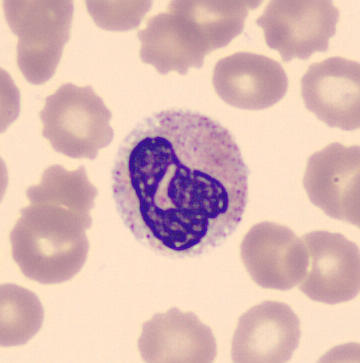

Morphology → neutrophil (segmented).
Peripheral blood smear.